May-Grünwald-Giemsa stain. Bone marrow aspirate smear. Brightfield, 40× oil-immersion objective.
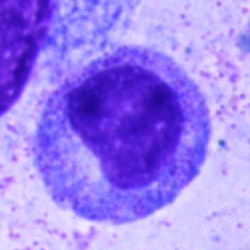 This is a progranulocyte.